May-Grünwald-Giemsa/Pappenheim stain; single-cell crop; bone marrow aspirate smear — 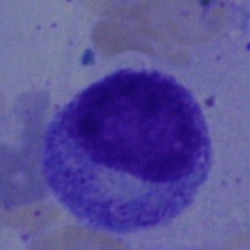
Impression → myelocyte.